Bone marrow aspirate smear — 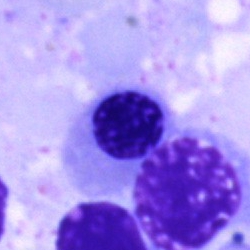 Specimen: bone marrow aspirate smear.
Cell type: normoblast.